Peripheral blood smear
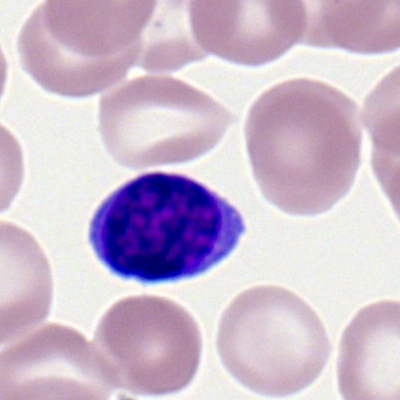

Morphological class = typical lymphocyte.